Bone marrow aspirate smear · 250×250 px · MGG-stained — 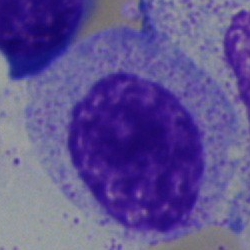
Myelocyte.